Bone marrow aspirate smear:
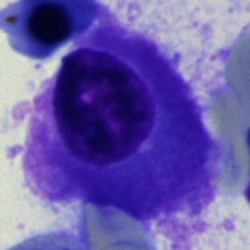Classification — plasma cell.